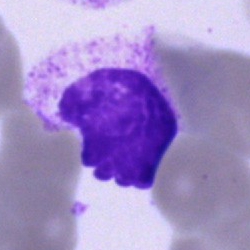
{"cell_type": "unidentifiable cell"}